Bone marrow smear:
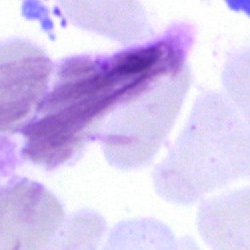Impression — artefact.